Bone marrow smear · MGG-stained
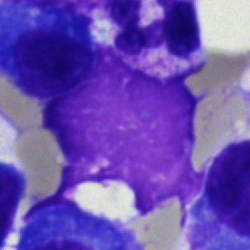
Specimen: bone marrow smear.
Cell: artifact.